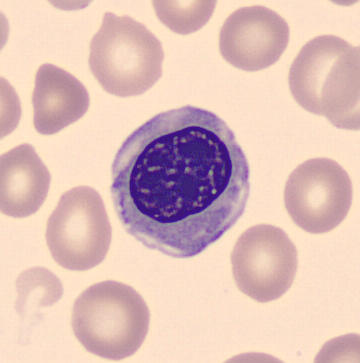Q: What type of cell is this?
A: Normoblast.